Bone marrow smear — 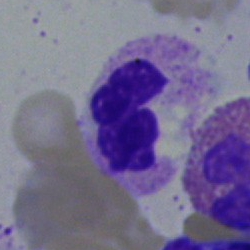
Q: What type of cell is this?
A: It is a polymorphonuclear neutrophil.